May-Grünwald-Giemsa stain · bone marrow aspirate smear
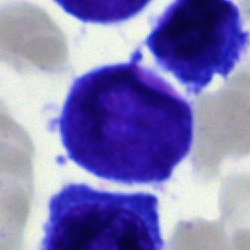
Morphology consistent with a proerythroblast.